Bone marrow aspirate smear: 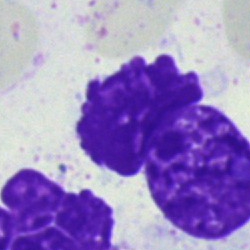
Cell type — artefact.